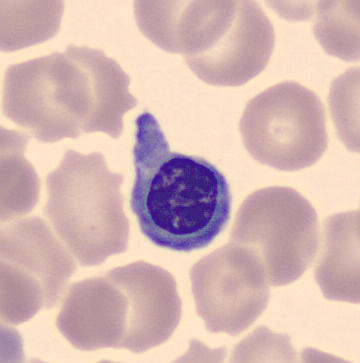
Peripheral blood film · automated cell imaging (CellaVision DM96).
The classification is nucleated red blood cell.